Image size 250×250 · bone marrow smear
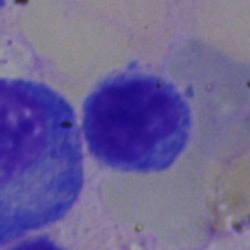 Showing a lymphocyte.